Brightfield, 40× oil-immersion objective; bone marrow smear: 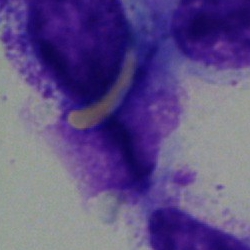Cell at the center identified as an artefact.